Cropped around one cell. Bone marrow aspirate smear. Image size 250×250: 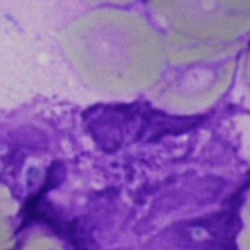

Morphology — artifact.